Bone marrow aspirate smear
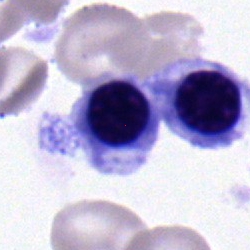

The cell is normoblast.